Bone marrow smear. Cell of interest centered in the field. 40× oil immersion
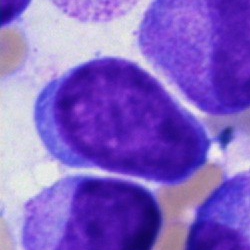 This is a blast cell.